Bone marrow aspirate smear:
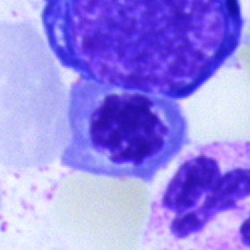

Q: What type of cell is this?
A: A nucleated red cell.